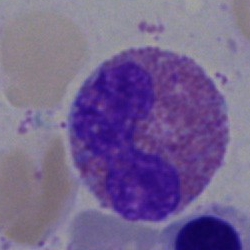Q: What is the morphological classification of this cell?
A: This is an eosinophilic granulocyte.